Bone marrow smear
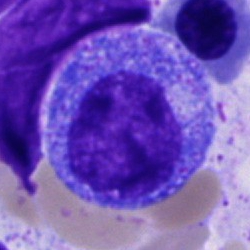

{"cell_type": "promyelocyte", "lineage": "myeloid"}